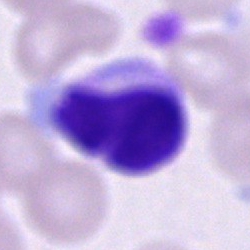

Unidentifiable cell.